Bone marrow smear: 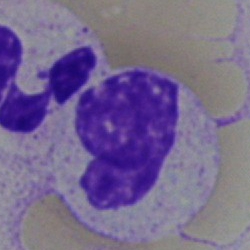
Q: Which cell type is shown here?
A: A neutrophil (band).